Peripheral blood smear: 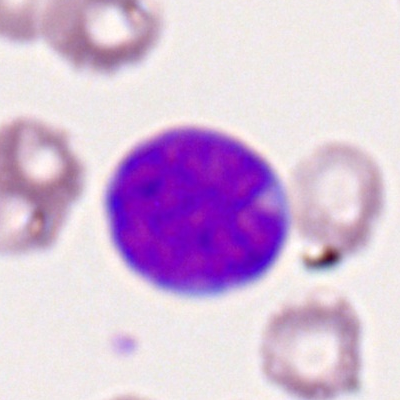 Cell = myeloid blast.